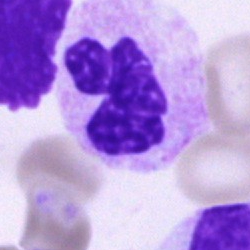 Q: What is the morphological classification of this cell?
A: A polymorphonuclear neutrophil.